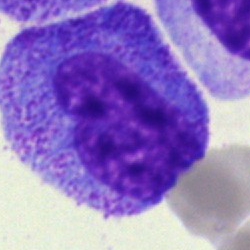 Specimen: bone marrow smear.
Cell: progranulocyte.
Lineage: myeloid.